Peripheral blood smear. 100× oil immersion, 14.14 px/µm
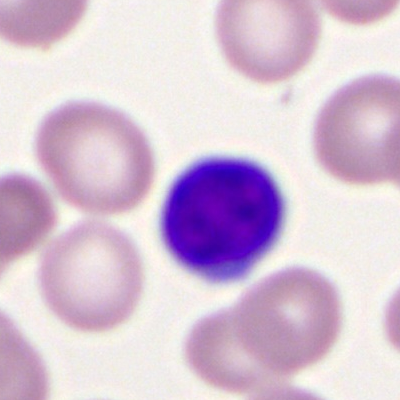
A lymphocyte.